250 by 250 pixels. Bone marrow smear. 40× objective, oil immersion:
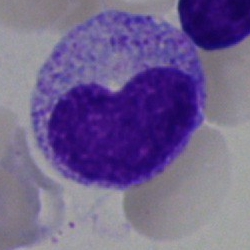

Impression → metamyelocyte.